Bone marrow smear:
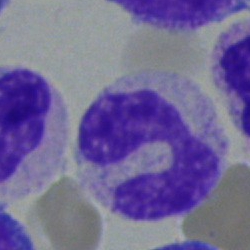

The cell shown is a band-form neutrophil.